Cell of interest centered in the field · bone marrow smear.
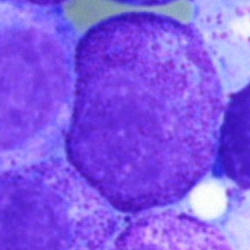

Classification = myelocyte.